Bone marrow aspirate smear. Brightfield, 40× oil-immersion objective. Image size 250×250.
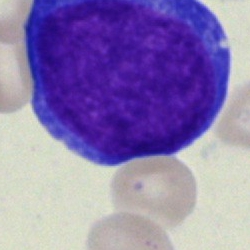
The cell is proerythroblast.